Bone marrow smear — 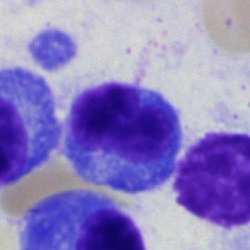

Specimen: bone marrow smear.
Classification: plasma cell.